Bone marrow smear
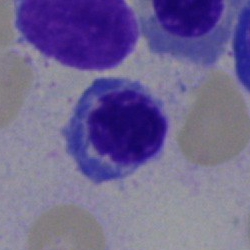
Morphology — nucleated red cell.